Bone marrow smear:
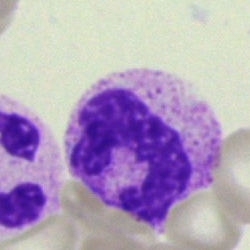Q: What cell is this?
A: A polymorphonuclear neutrophil.